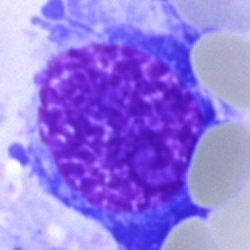This is a nucleated red blood cell.